Bone marrow smear: 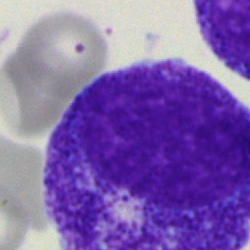 This is a promyelocyte.